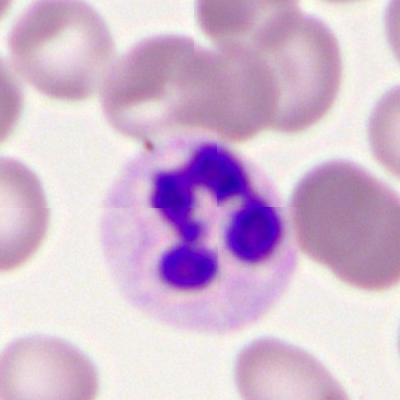

Specimen: peripheral blood smear.
Morphological class: segmented neutrophil.
Lineage: myeloid.